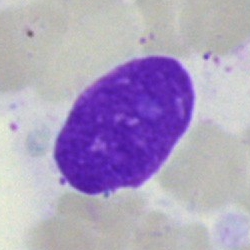 Specimen: bone marrow smear.
Cell: artefact.